Bone marrow aspirate smear: 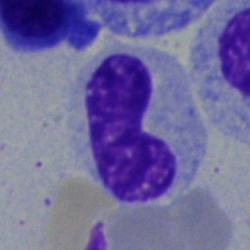

A neutrophil (band).